Bone marrow aspirate smear:
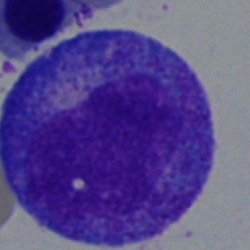Q: What is shown here?
A: A progranulocyte.